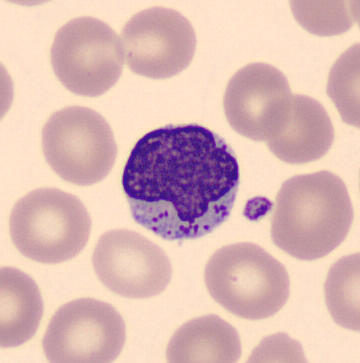
The classification is lymphocyte. Preparation: Peripheral blood smear.